Bone marrow smear:
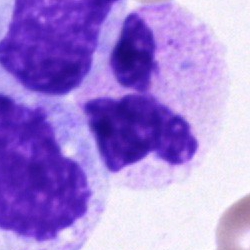

Q: What is shown here?
A: This is a segmented neutrophil.